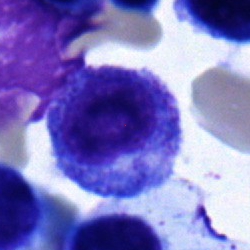 A promyelocyte on a bone marrow smear.